Bone marrow aspirate smear — 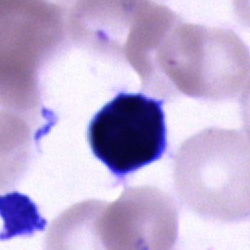
Specimen: bone marrow aspirate smear.
Cell type: unidentifiable cell.